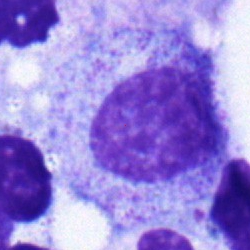Q: What type of cell is this?
A: Myelocyte.